Bone marrow smear:
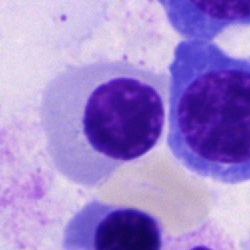
Classification — nucleated red blood cell.